Bone marrow smear · May-Grünwald-Giemsa stain: 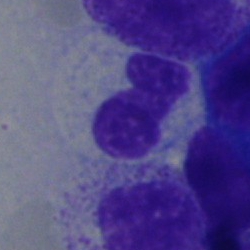

Neutrophil (band).